Bone marrow smear:
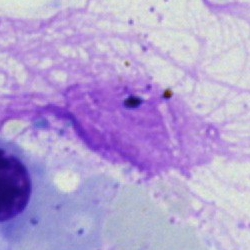 The cell shown is an artifact.